Peripheral blood film. Romanowsky-type stain:
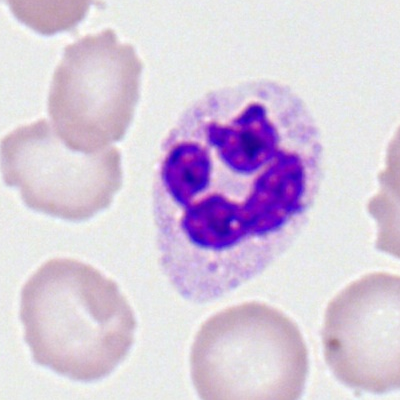 Impression → neutrophil (segmented).